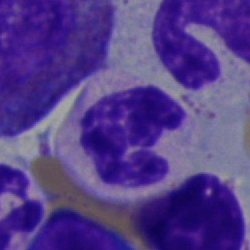{"cell_type": "polymorphonuclear neutrophil", "lineage": "myeloid"}